Bone marrow aspirate smear — 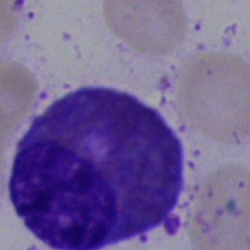 Morphology → eosinophilic granulocyte.